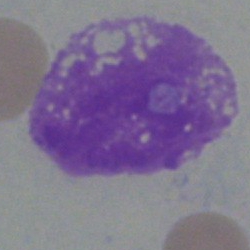 The morphological class is artifact.